Bone marrow smear
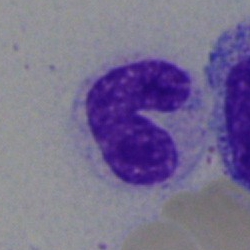 Specimen: bone marrow smear.
Morphological class: stab cell.